Bone marrow aspirate smear — 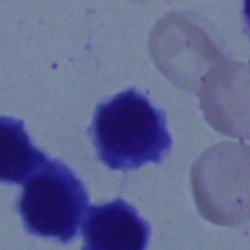Specimen: bone marrow smear.
Cell type: lymphocyte.
Lineage: lymphoid.